Field centered on one cell · bone marrow aspirate smear — 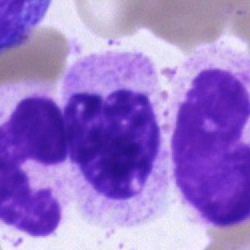 A polymorphonuclear neutrophil.